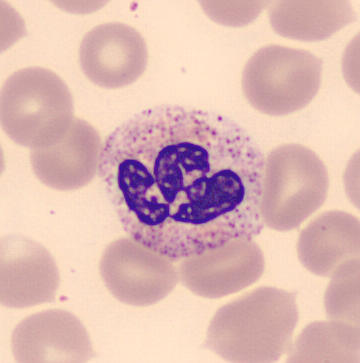Preparation: Peripheral blood film.
Q: What is shown here?
A: This is a polymorphonuclear neutrophil.